Bone marrow aspirate smear · May-Grünwald-Giemsa stain:
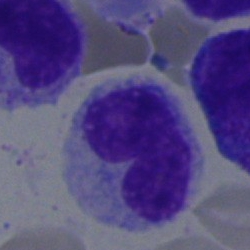
The cell type is neutrophil (band).